Bone marrow smear — 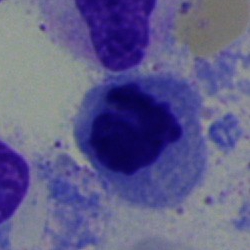
Q: What is the morphological classification of this cell?
A: Normoblast.